Bone marrow aspirate smear; May-Grünwald-Giemsa stain; image size 250×250: 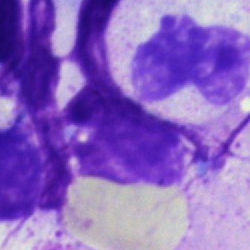The morphological class is band-form neutrophil.